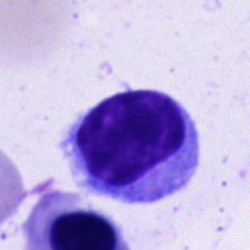The cell shown is a lymphocyte.